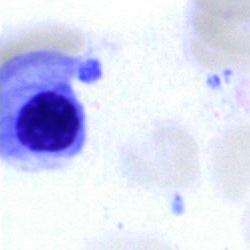Cell type = nucleated red cell.